Bone marrow smear. Cell of interest centered in the field. Image size 250×250 — 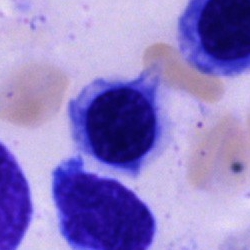Morphology consistent with a nucleated red blood cell.